Bone marrow aspirate smear:
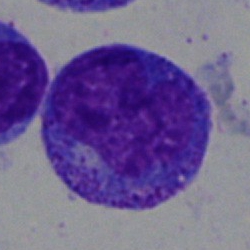Cell at the center identified as a progranulocyte.